Bone marrow smear. Image size 250×250.
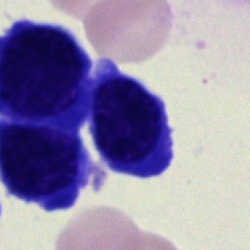

Morphological class = nucleated red blood cell.